Bone marrow aspirate smear.
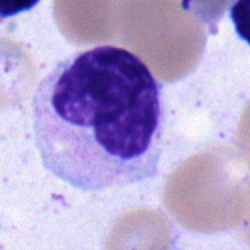
Specimen: bone marrow smear.
Morphological class: metamyelocyte.
Lineage: myeloid.